Bone marrow aspirate smear · 250×250 px · brightfield, 40× oil-immersion objective
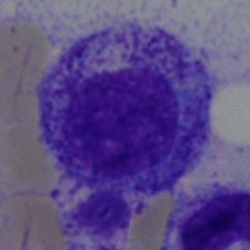
This is a band neutrophil.